Bone marrow smear
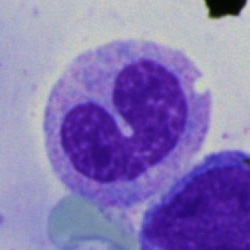This is a neutrophil (band).